Bone marrow aspirate smear:
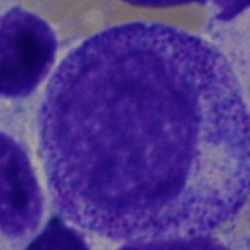This is a myelocyte.